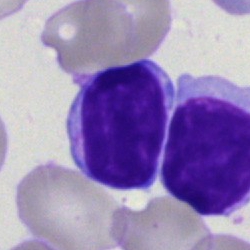Impression → lymphocyte.